Bone marrow aspirate smear; 250×250 px — 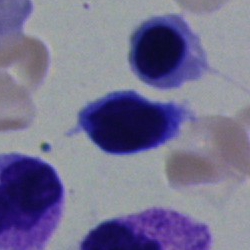

Morphology consistent with a lymphocyte.